Brightfield, 40× oil-immersion objective · bone marrow aspirate smear · May-Grünwald-Giemsa stain: 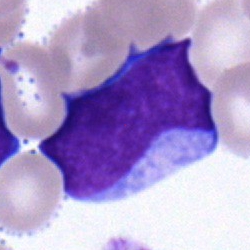

This is a blast cell.